Bone marrow smear.
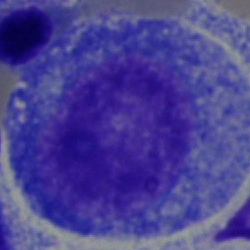 Impression — promyelocyte.